Bone marrow smear · Pappenheim-stained — 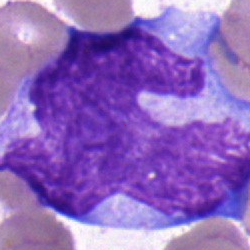

Showing a blast.